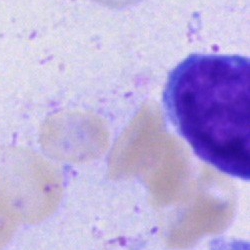 Cell = unidentifiable cell.